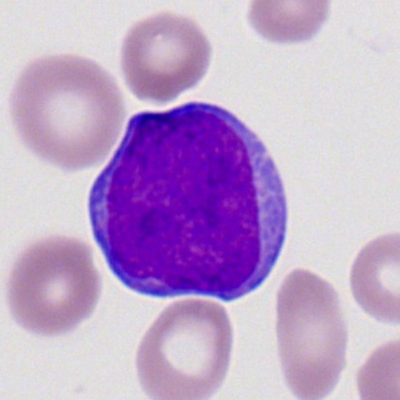 Q: What cell is this?
A: This is a myeloid blast.